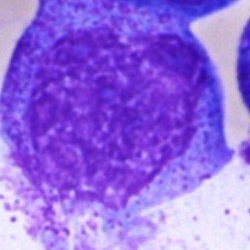Cell type — promyelocyte.